May-Grünwald-Giemsa stain; bone marrow smear
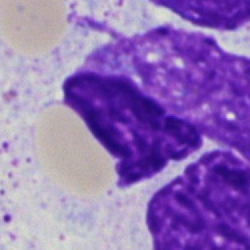
An artefact.